Bone marrow smear
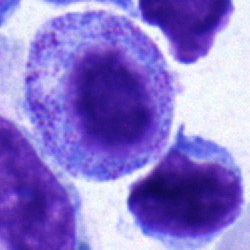

Showing a myelocyte.